Cell of interest centered in the field · bone marrow smear: 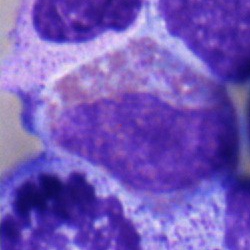
Classification: eosinophilic granulocyte.